Bone marrow aspirate smear. May-Grünwald-Giemsa stain:
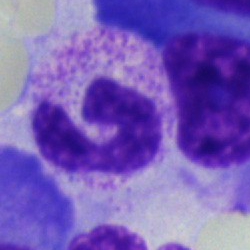 Cell type — neutrophil (segmented).